Peripheral blood smear:
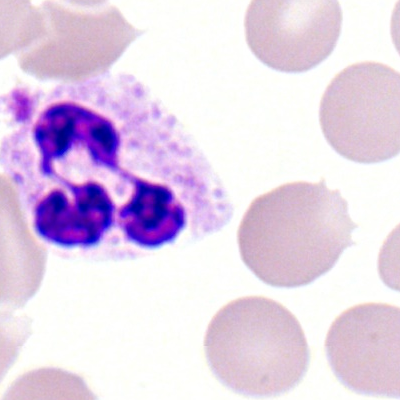The cell shown is a segmented neutrophil.